Bone marrow aspirate smear: 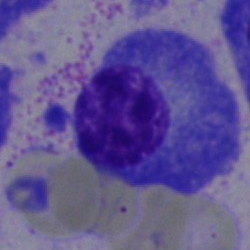
A plasma cell.